Peripheral blood film:
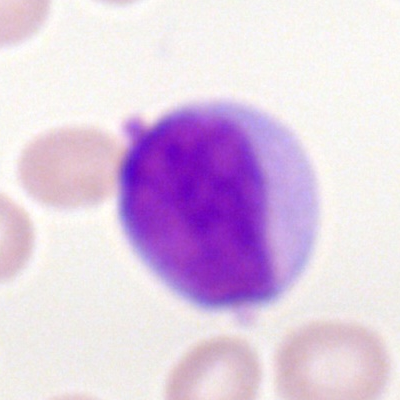The cell shown is a myeloid blast.